Bone marrow smear. May-Grünwald-Giemsa stain: 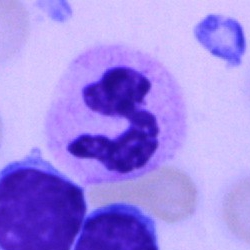Morphological class: neutrophil (segmented).